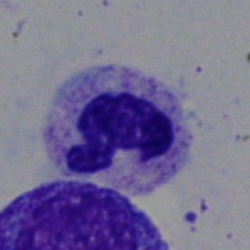

The cell shown is a neutrophil (segmented).